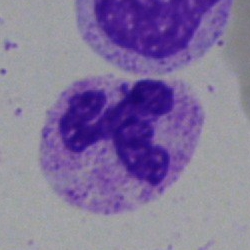Impression — polymorphonuclear neutrophil.